Bone marrow smear.
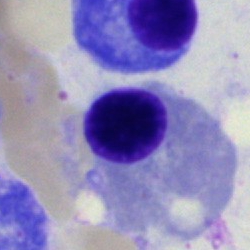

Morphology consistent with an erythroblast.